Bone marrow smear: 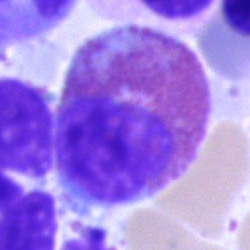 The cell shown is an eosinophil.